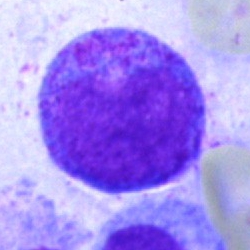

{"cell_type": "progranulocyte", "lineage": "myeloid"}